Bone marrow smear; 40× oil immersion
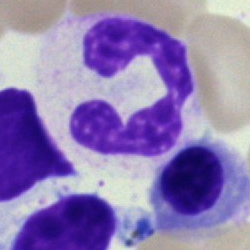 Polymorphonuclear neutrophil.